Bone marrow aspirate smear
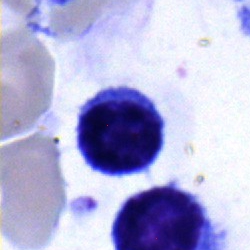 {"cell_type": "lymphocyte", "lineage": "lymphoid"}